Bone marrow aspirate smear; cell of interest centered in the field.
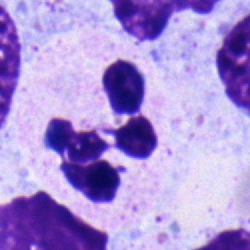 Q: What is shown here?
A: Segmented neutrophil.